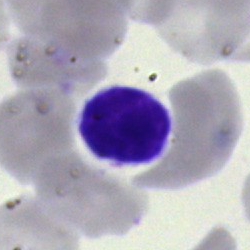
Classification — lymphocyte.